250 by 250 pixels; bone marrow aspirate smear: 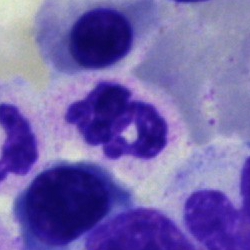 The cell type is polymorphonuclear neutrophil.